250 by 250 pixels. Bone marrow smear — 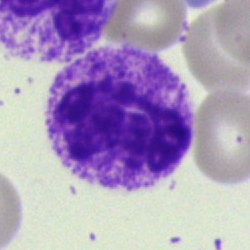

The cell type is neutrophil (segmented).